Bone marrow smear. Brightfield microscopy, 40× oil immersion. 250×250 px: 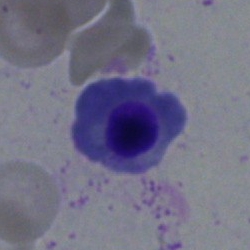
Specimen: bone marrow smear.
Cell type: normoblast.